Cropped around one cell; 250×250; bone marrow smear:
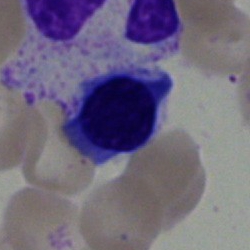 Erythroblast.